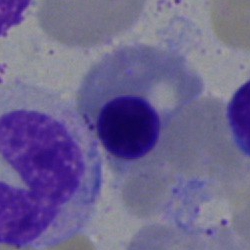
Specimen: bone marrow aspirate smear.
Cell: normoblast.